Bone marrow aspirate smear; image size 250×250; 40× objective, oil immersion:
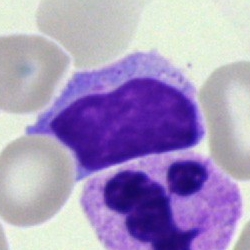

Lymphocyte.